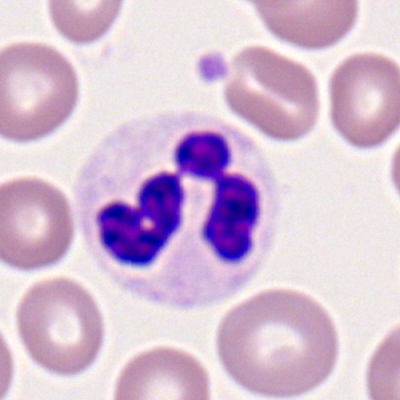Peripheral blood film, cell at the center — polymorphonuclear neutrophil.